Bone marrow smear
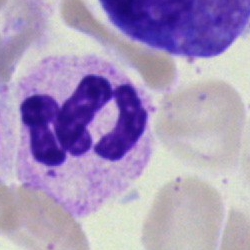
Cell at the center identified as a polymorphonuclear neutrophil.